Automated cell imaging (CellaVision DM96). Peripheral blood smear: 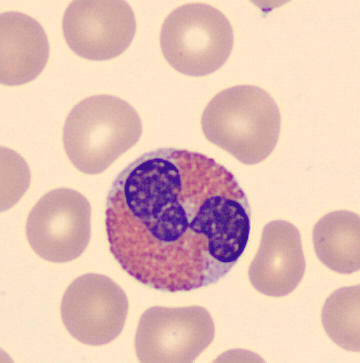

Q: What is this?
A: An eosinophilic granulocyte.